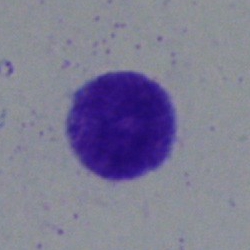 Q: Which cell type is shown here?
A: It is a lymphocyte.